Bone marrow smear: 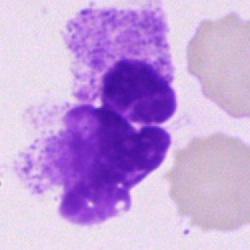

Impression — artifact.